Bone marrow aspirate smear
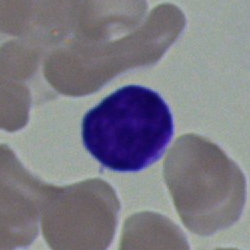A lymphocyte.